Single-cell crop · bone marrow aspirate smear
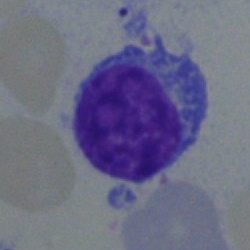 Morphological class: lymphocyte.